Bone marrow smear
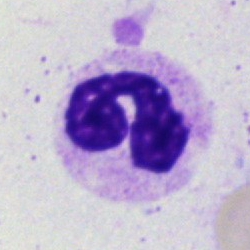Morphology consistent with a neutrophil (segmented).